Bone marrow smear
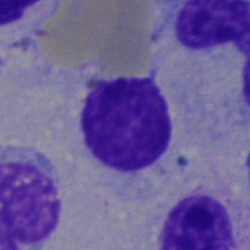

Q: What is shown here?
A: It is an artifact.